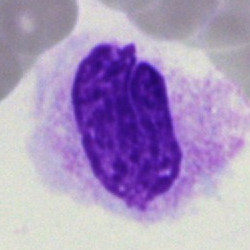 Artifact.